Bone marrow smear:
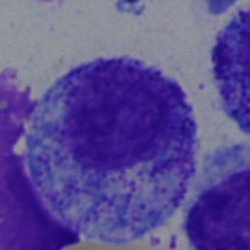 Classification = myelocyte.